Bone marrow aspirate smear:
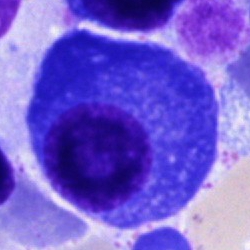 Q: What type of cell is this?
A: A plasma cell.